Brightfield, 40× oil-immersion objective. Bone marrow smear
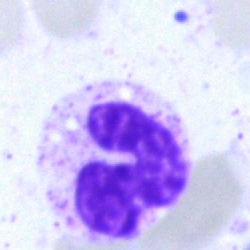

Q: Which cell type is shown here?
A: It is a band-form neutrophil.